Bone marrow smear; May-Grünwald-Giemsa stain
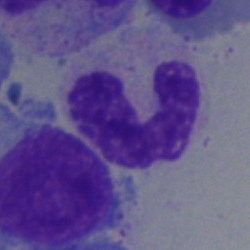Specimen: bone marrow smear.
Cell: neutrophil (band).